Bone marrow aspirate smear
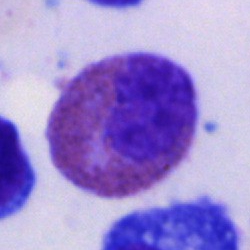

Specimen: bone marrow aspirate smear.
Cell type: eosinophil.
Lineage: myeloid.